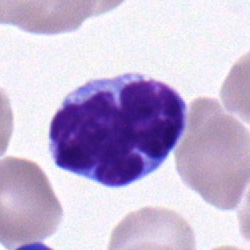 Bone marrow aspirate smear, cell at the center — lymphocyte.